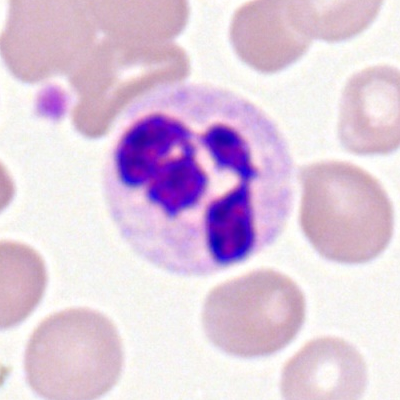

A neutrophil (segmented) on a peripheral blood smear.